Bone marrow aspirate smear; cropped around one cell — 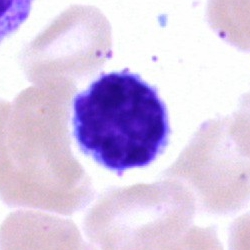 Cell: lymphocyte.